May-Grünwald-Giemsa/Pappenheim stain; bone marrow smear.
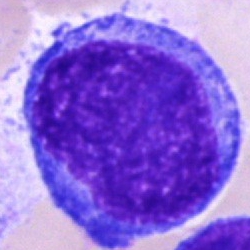Morphological class = blast.